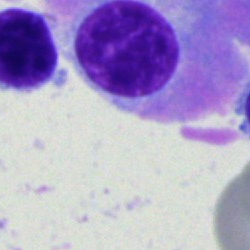 The cell shown is a plasmacyte.